Bone marrow smear — 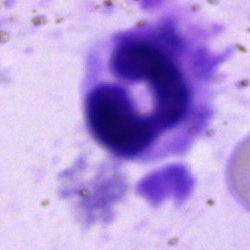Segmented neutrophil.